Bone marrow aspirate smear — 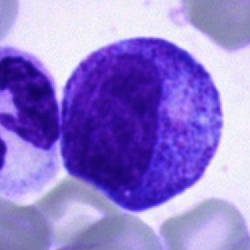 Q: What type of cell is this?
A: A progranulocyte.